Bone marrow aspirate smear.
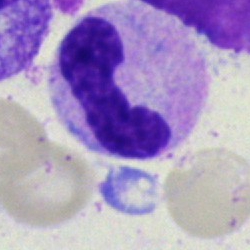
Band-form neutrophil.